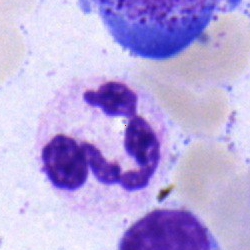
Cell — polymorphonuclear neutrophil.